Pappenheim-stained. 40× oil immersion. Bone marrow smear
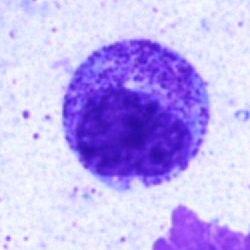 The cell type is myelocyte.